Field centered on one cell · brightfield, 40× oil-immersion objective · bone marrow aspirate smear — 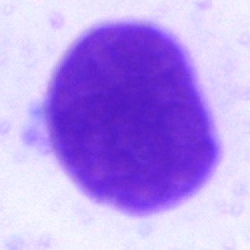Morphological class: artefact.